Bone marrow aspirate smear: 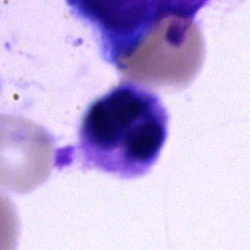 The cell shown is a neutrophil (segmented).